Bone marrow smear: 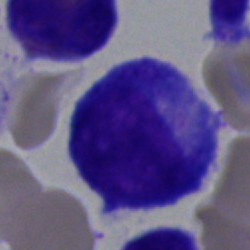Showing a progranulocyte.